Bone marrow smear; 40× objective, oil immersion:
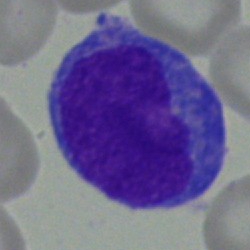 The classification is monocyte.